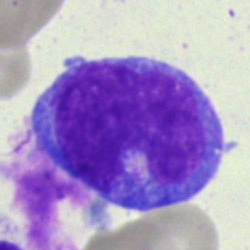 Morphological class — monocyte.